Bone marrow smear:
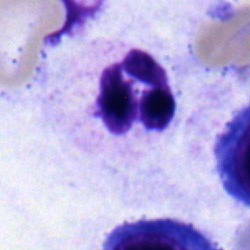

{"cell_type": "segmented neutrophil", "lineage": "myeloid"}